Bone marrow smear; cell of interest centered in the field.
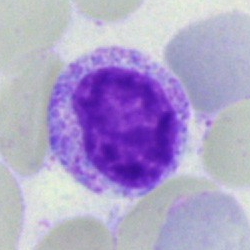
Q: What type of cell is this?
A: Myelocyte.